Bone marrow aspirate smear
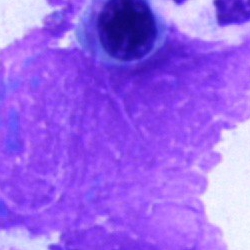
Cell = artefact.